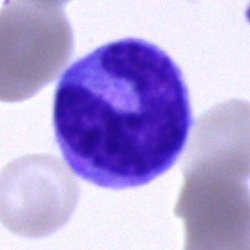{"cell_type": "monocyte", "lineage": "myeloid"}